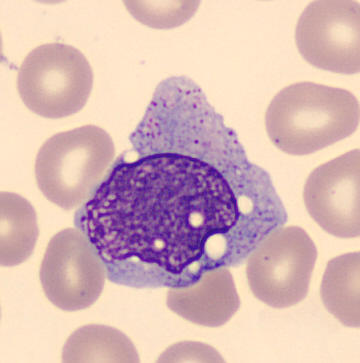

Q: Which cell type is shown here?
A: It is a monocyte. Image: Peripheral blood film.